40× oil immersion · Pappenheim-stained · bone marrow smear
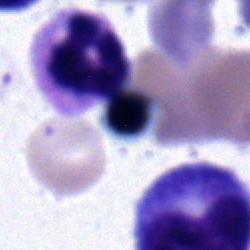
Impression → erythroblast.